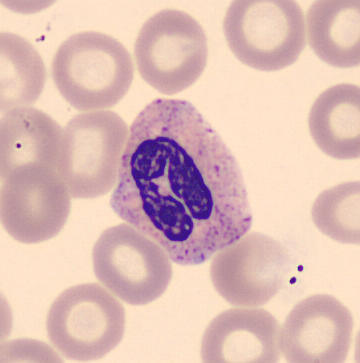

Specimen: peripheral blood smear.
Cell: neutrophil (segmented).

Automated cell imaging (CellaVision DM96) · cell of interest centered in the field.